May-Grünwald-Giemsa stain; bone marrow smear; 250 by 250 pixels — 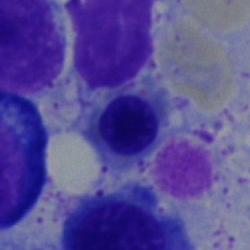
Cell = erythroblast.